Bone marrow smear · field centered on one cell · 250 by 250 pixels — 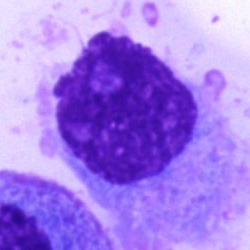 Q: Which cell type is shown here?
A: This is a plasma cell.